Bone marrow aspirate smear — 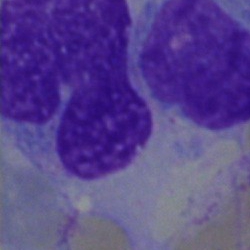

Morphology consistent with an artifact.